Bone marrow smear · 250×250 px — 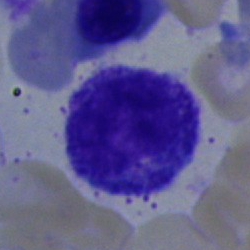
Morphology consistent with a promyelocyte.